Bone marrow smear.
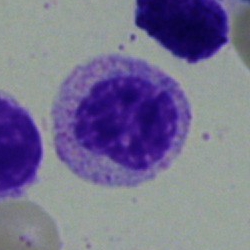 Specimen: bone marrow smear.
Cell type: myelocyte.
Lineage: myeloid.